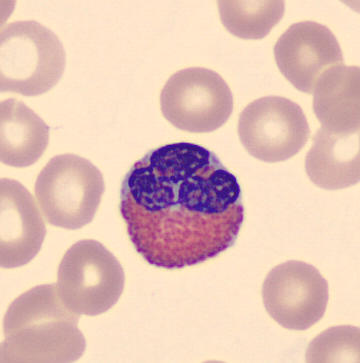
Q: What type of cell is this?
A: This is an eosinophil.
Preparation: Peripheral blood film.